Bone marrow smear — 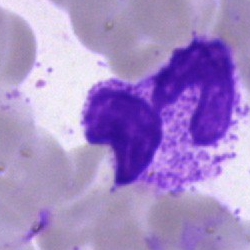

Morphology → neutrophil (segmented).